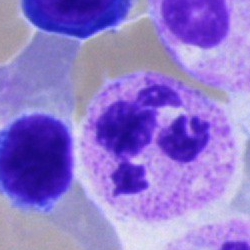 {"cell_type": "segmented neutrophil", "lineage": "myeloid"}